Bone marrow smear: 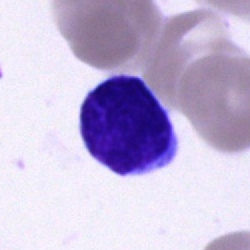

The cell shown is a lymphocyte.